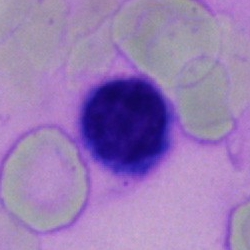

This is a lymphocyte.